Single-cell crop · bone marrow smear — 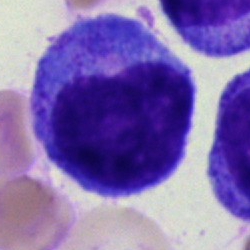
{"cell_type": "progranulocyte"}